Bone marrow smear. May-Grünwald-Giemsa stain — 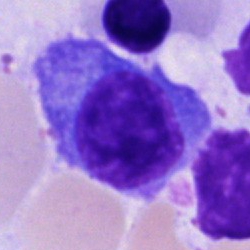Specimen: bone marrow smear.
Classification: plasma cell.
Lineage: lymphoid.